Bone marrow aspirate smear.
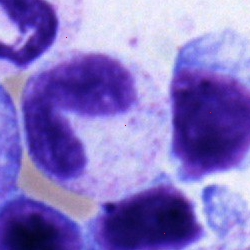 Impression — neutrophil (band).